Bone marrow smear: 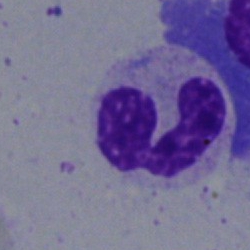The cell shown is a neutrophil (segmented).